Bone marrow smear: 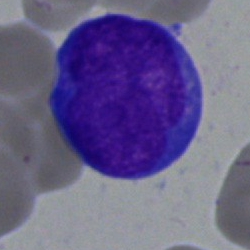Morphology — blast.